Bone marrow aspirate smear
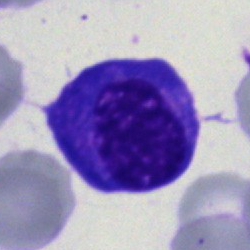 Morphological class: erythroblast.